250 by 250 pixels. MGG-stained. Bone marrow aspirate smear: 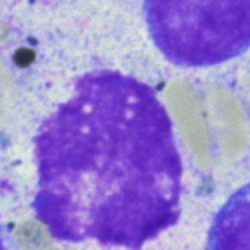 Morphological class — artefact.